Pappenheim-stained · bone marrow aspirate smear · 250×250 px
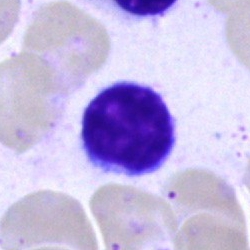
Cell type — lymphocyte.